Bone marrow smear.
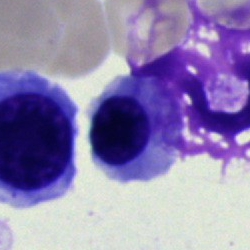Cell — nucleated red blood cell.